Bone marrow aspirate smear
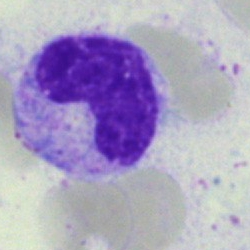 Q: Identify the cell.
A: This is a band-form neutrophil.